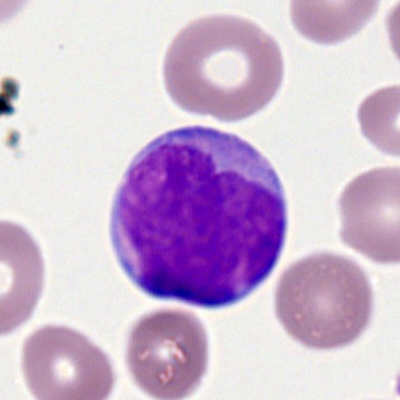
Peripheral blood smear showing a myeloid blast.